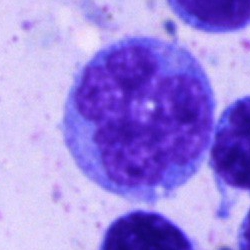 Classification — monocyte.